Peripheral blood film
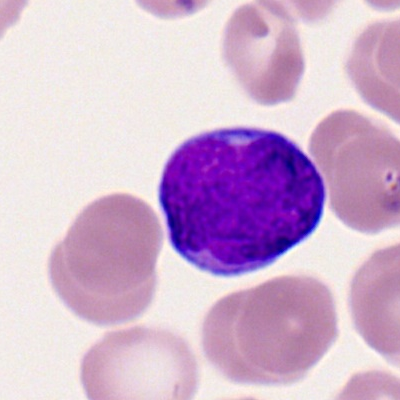 Cell at the center identified as a myeloid blast.